Bone marrow smear; single-cell crop — 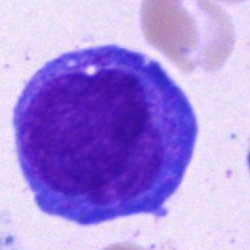 Cell type — blast.